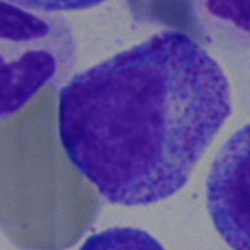 Impression — promyelocyte.